Bone marrow smear:
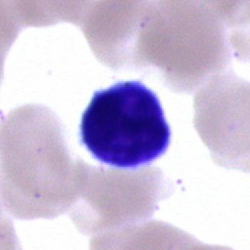
Q: Which cell type is shown here?
A: This is a lymphocyte.